Bone marrow aspirate smear; image size 250×250; 40× objective, oil immersion — 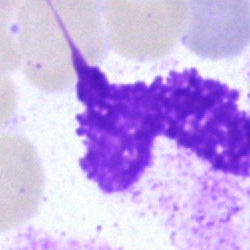Cell = artifact.